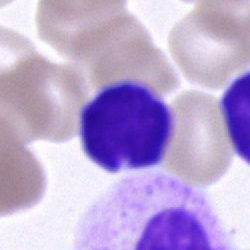

Single-cell crop from a bone marrow smear: unidentifiable cell.